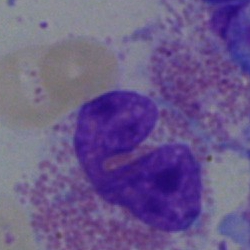Q: What cell is this?
A: An eosinophilic granulocyte.